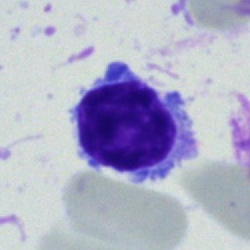
A lymphocyte.